May-Grünwald-Giemsa stain; bone marrow aspirate smear; field centered on one cell: 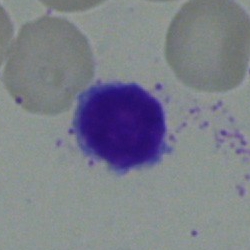Cell type — lymphocyte.